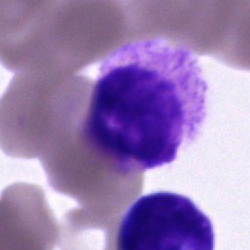

Q: Identify the cell.
A: It is an unidentifiable cell.